Image size 250×250. Bone marrow smear
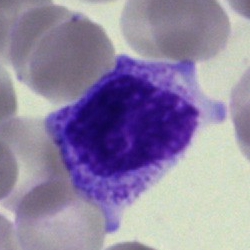Q: What is the morphological classification of this cell?
A: A myelocyte.